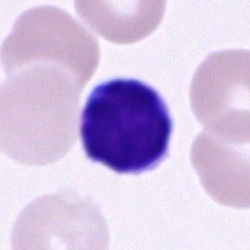Cell — lymphocyte.